Bone marrow aspirate smear — 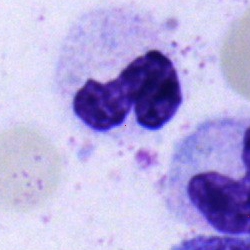

Impression → band neutrophil.